Bone marrow aspirate smear · May-Grünwald-Giemsa stain · single-cell crop.
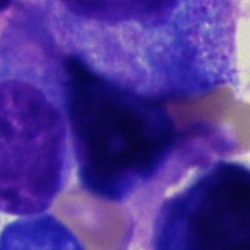Cell type = unidentifiable cell.